Peripheral blood film
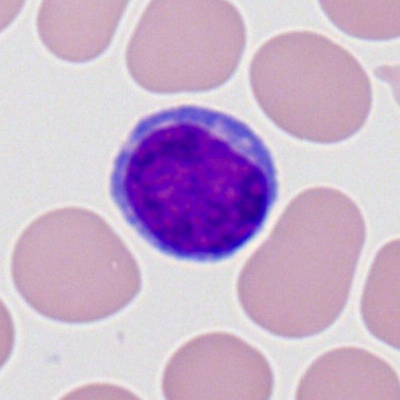
Specimen: peripheral blood smear.
Classification: lymphocyte.